Cell of interest centered in the field · bone marrow aspirate smear — 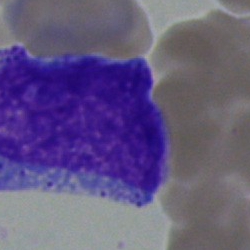 Cell at the center identified as a progranulocyte.